Bone marrow aspirate smear · brightfield microscopy, 40× oil immersion · May-Grünwald-Giemsa stain:
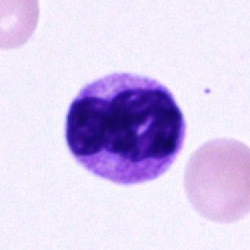

The cell type is neutrophil (segmented).